Bone marrow smear. 250 by 250 pixels. 40× objective, oil immersion: 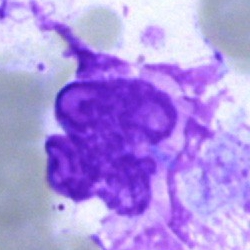
Morphological class: artifact.